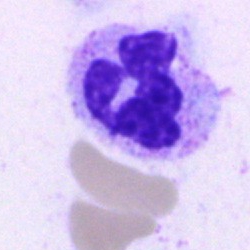

Q: What is the morphological classification of this cell?
A: This is a neutrophil (segmented).